Single-cell crop · bone marrow smear · brightfield microscopy, 40× oil immersion — 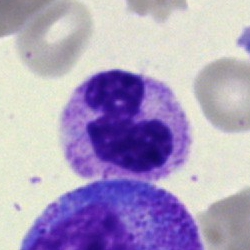
Cell — segmented neutrophil.